Bone marrow smear · May-Grünwald-Giemsa/Pappenheim stain · image size 250×250
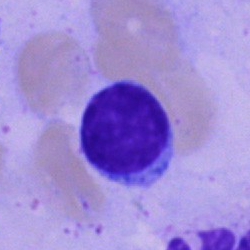Showing a lymphocyte.